Bone marrow smear:
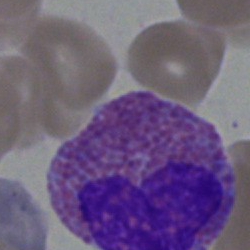
The cell shown is an eosinophil.